Peripheral blood film: 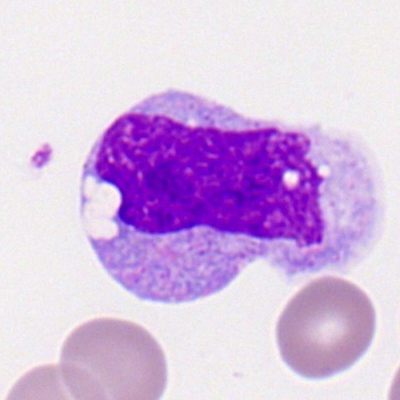Morphological class: monocyte.